May-Grünwald-Giemsa/Pappenheim stain. Bone marrow aspirate smear
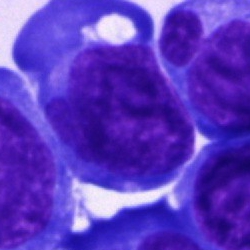

{"cell_type": "blast"}